Bone marrow smear
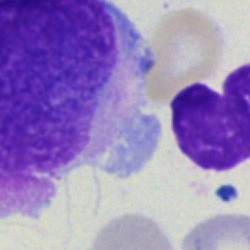 Impression — artefact.